Peripheral blood smear; automated cell imaging (CellaVision DM96).
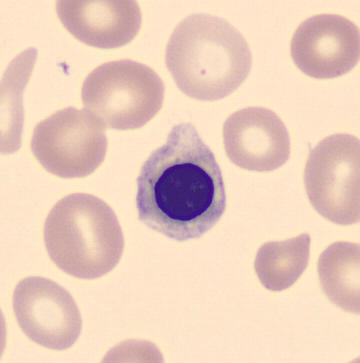 This is an erythroblast.